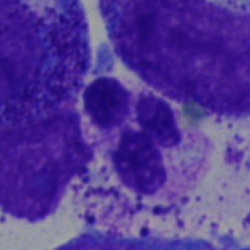 The cell shown is a segmented neutrophil.